Bone marrow aspirate smear · May-Grünwald-Giemsa/Pappenheim stain — 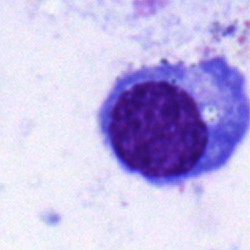

Impression — plasma cell.